250×250. Bone marrow aspirate smear. Field centered on one cell: 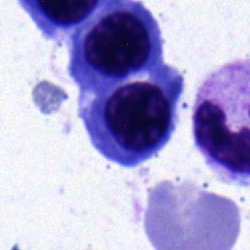

Specimen: bone marrow aspirate smear.
Classification: erythroblast.
Lineage: erythroid.